Bone marrow aspirate smear.
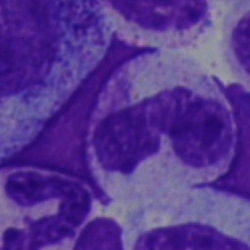 Cell type = band-form neutrophil.